Bone marrow aspirate smear
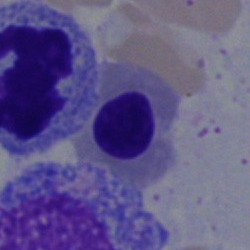Q: What is the morphological classification of this cell?
A: It is a nucleated red blood cell.